Brightfield, 40× oil-immersion objective · bone marrow smear: 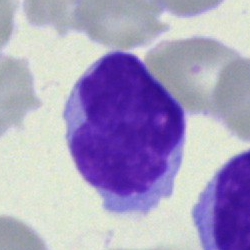
{"cell_type": "lymphocyte", "lineage": "lymphoid"}